Peripheral blood film; cropped around one cell; 400×400 px — 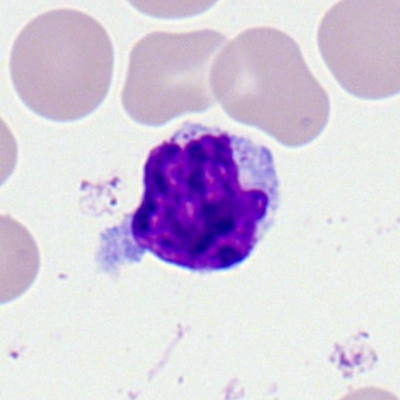
A typical lymphocyte.